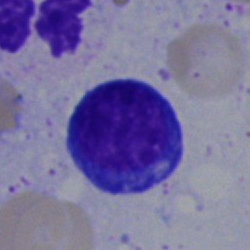

Bone marrow aspirate smear, cell at the center — lymphocyte.